Bone marrow aspirate smear; MGG-stained; 250×250 px: 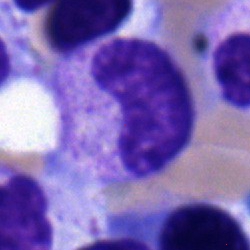 Specimen: bone marrow smear.
Morphological class: metamyelocyte.
Lineage: myeloid.